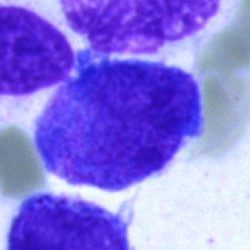
Classification: blast.